Bone marrow smear.
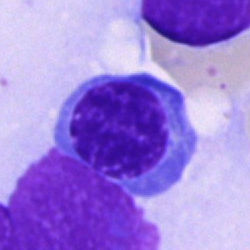 {"cell_type": "nucleated red cell", "lineage": "erythroid"}